Bone marrow smear.
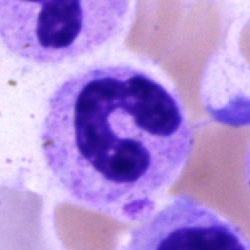 Q: Identify the cell.
A: A band neutrophil.